Bone marrow aspirate smear:
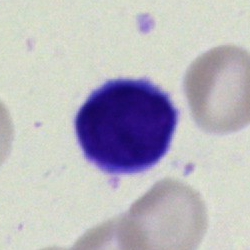{"cell_type": "lymphocyte", "lineage": "lymphoid"}